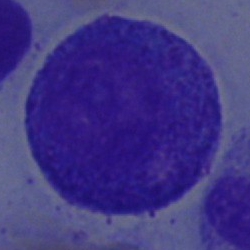

A progranulocyte.